Bone marrow aspirate smear · cropped around one cell
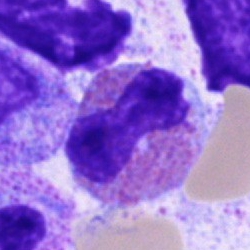

Q: Which cell type is shown here?
A: An eosinophilic granulocyte.